Bone marrow smear: 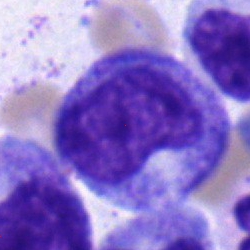

Q: What cell is this?
A: A metamyelocyte.